Bone marrow aspirate smear · brightfield, 40× oil-immersion objective · field centered on one cell:
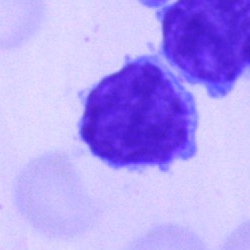

Specimen: bone marrow smear.
Cell: lymphocyte.
Lineage: lymphoid.